Brightfield microscopy, 40× oil immersion. Single-cell crop. Bone marrow aspirate smear — 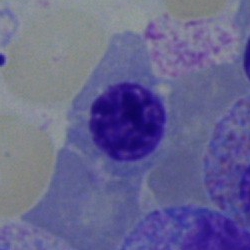
The cell shown is an erythroblast.